Bone marrow aspirate smear; 40× oil immersion; cell of interest centered in the field:
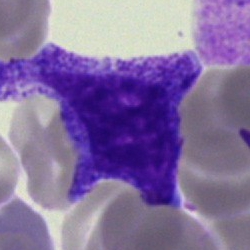 Morphology consistent with a myelocyte.